Bone marrow aspirate smear:
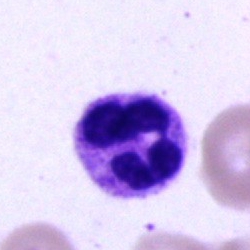Cell: segmented neutrophil.